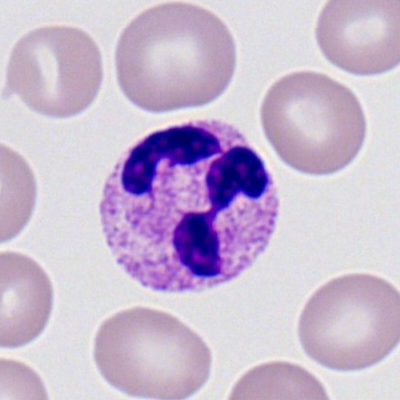
Classification = polymorphonuclear neutrophil.